Bone marrow smear — 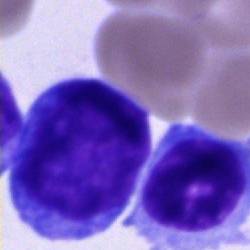

Q: What is the morphological classification of this cell?
A: It is a blast.